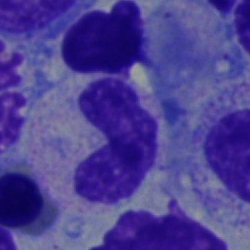

Q: What type of cell is this?
A: This is a stab cell.